Peripheral blood smear · cell of interest centered in the field · 100× oil immersion, 14.14 px/µm:
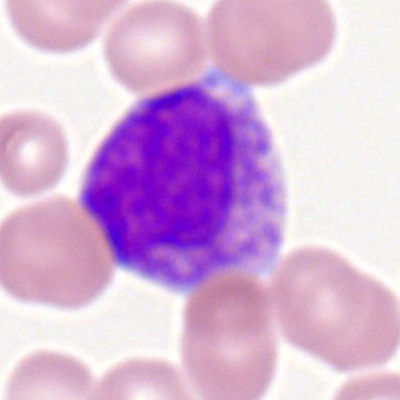Cell = basophil.